Bone marrow smear:
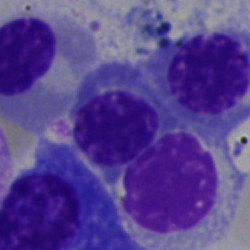
Morphology → nucleated red cell.